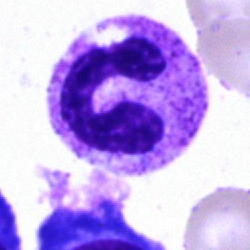

{"cell_type": "segmented neutrophil"}